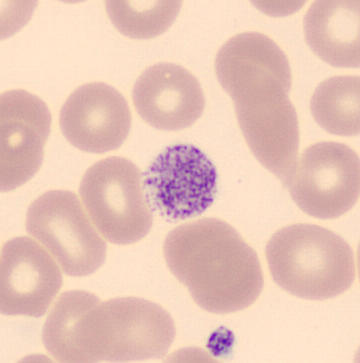Specimen: peripheral blood smear.
Classification: thrombocyte.
Acquisition: Image size 360×363.